250×250; Pappenheim-stained; bone marrow smear.
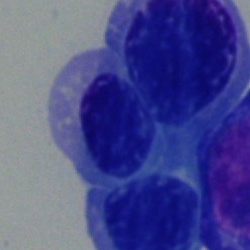
Q: What is shown here?
A: Nucleated red blood cell.